Bone marrow aspirate smear. MGG-stained. 250×250 px: 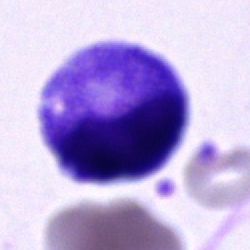
Q: Identify the cell.
A: This is a progranulocyte.